Bone marrow smear; brightfield microscopy, 40× oil immersion
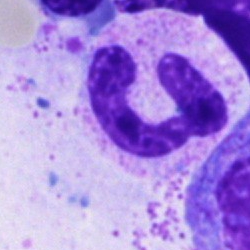
Morphology → band-form neutrophil.